MGG-stained. Bone marrow aspirate smear.
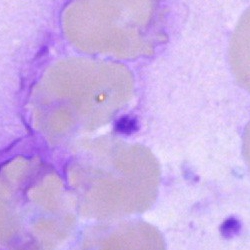{"cell_type": "artefact"}